Bone marrow smear; 250 by 250 pixels; cropped around one cell: 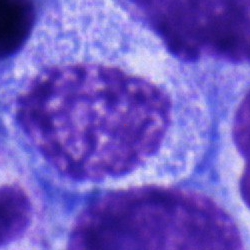 Cell type: myelocyte.